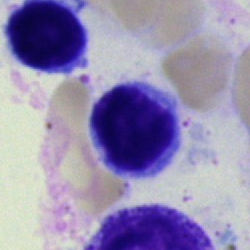Cell = lymphocyte.